MGG-stained. Image size 250×250. Bone marrow aspirate smear:
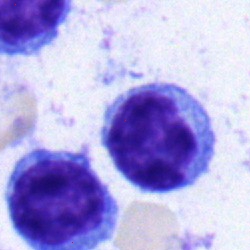 Classification — lymphocyte.